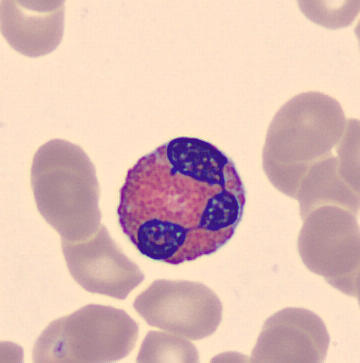

Specimen: peripheral blood film.
Classification: eosinophilic granulocyte.
Lineage: myeloid.